Cell of interest centered in the field; bone marrow smear.
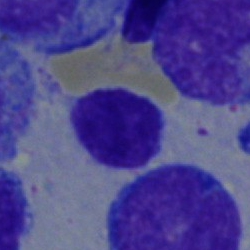
The cell shown is a lymphocyte.